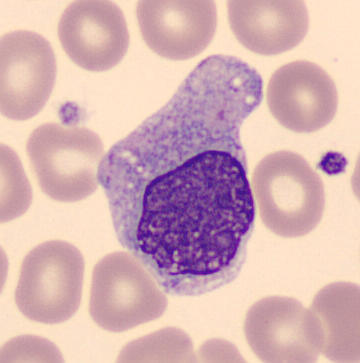
Preparation: Peripheral blood smear. The cell type is monocyte.